Bone marrow aspirate smear — 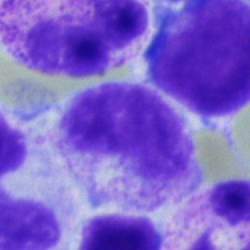
Cell at the center identified as a metamyelocyte.